250×250; bone marrow smear; May-Grünwald-Giemsa stain:
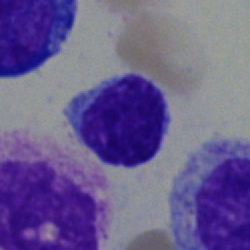Cell at the center identified as a lymphocyte.